Bone marrow smear · May-Grünwald-Giemsa stain · 40× oil immersion: 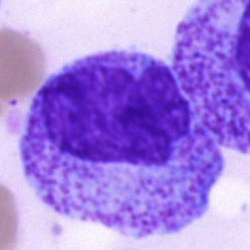 Classification: promyelocyte.